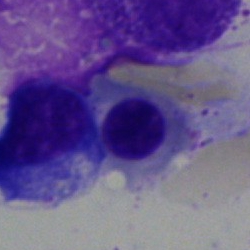

Q: What cell is this?
A: This is an erythroblast.